Bone marrow smear
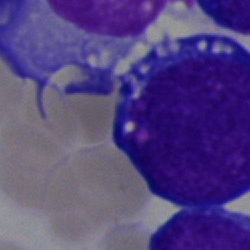 Cell at the center identified as a blast.